Field centered on one cell · May-Grünwald-Giemsa/Pappenheim stain · bone marrow smear.
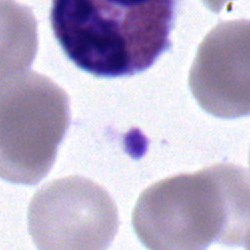 Classification: eosinophil.